Bone marrow smear:
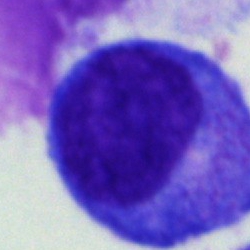
Morphology → promyelocyte.